Bone marrow aspirate smear: 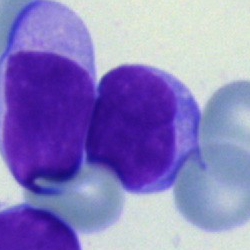Cell type = lymphocyte.